Peripheral blood film
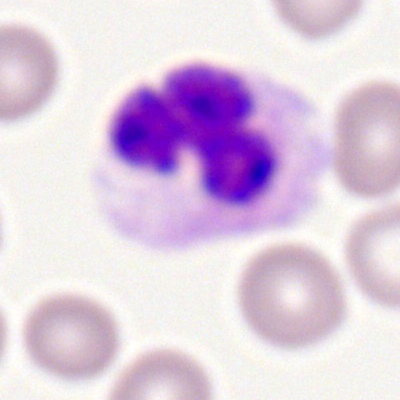
The cell shown is a polymorphonuclear neutrophil.